Bone marrow smear. Brightfield, 40× oil-immersion objective:
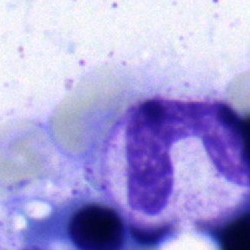 Band-form neutrophil.